Bone marrow aspirate smear.
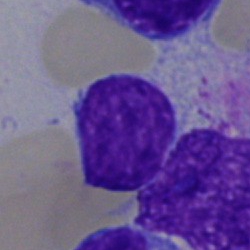

This is a lymphocyte.